Bone marrow aspirate smear — 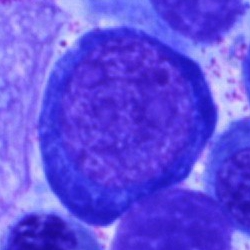 Cell: nucleated red cell.